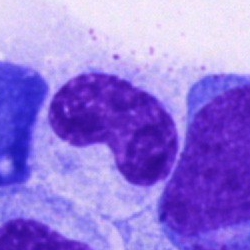
Showing a metamyelocyte.